Peripheral blood film. Cell of interest centered in the field — 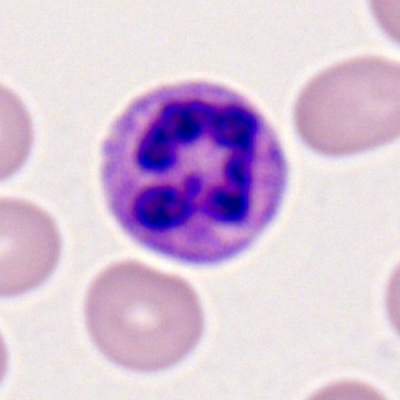
Morphology consistent with a segmented neutrophil.